Bone marrow smear
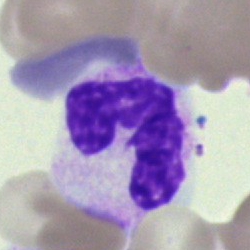 Showing a polymorphonuclear neutrophil.